MGG-stained. Bone marrow smear: 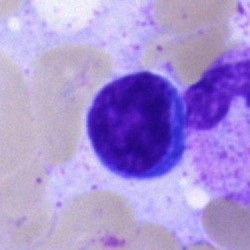 Morphological class — lymphocyte.